May-Grünwald-Giemsa stain. Bone marrow smear. 250×250 px:
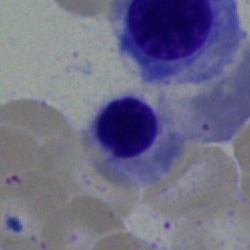

Specimen: bone marrow smear.
Cell type: nucleated red cell.
Lineage: erythroid.